Bone marrow aspirate smear · 250 by 250 pixels — 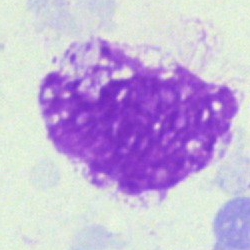 Cell = artifact.